Field centered on one cell · peripheral blood film
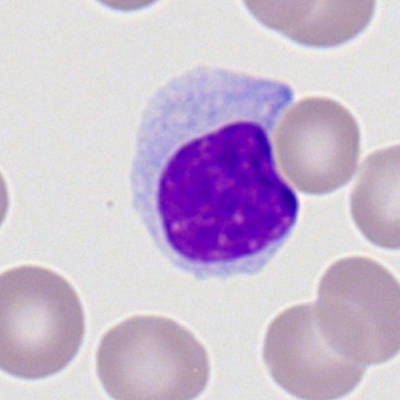The cell shown is a typical lymphocyte.